Bone marrow smear · Pappenheim-stained: 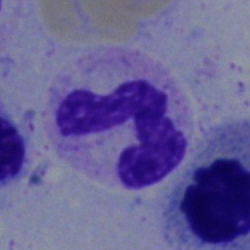 Classification: segmented neutrophil.